Single-cell crop; bone marrow smear — 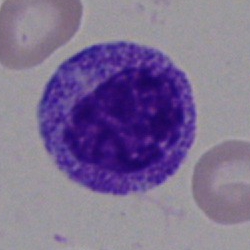Cell at the center identified as a myelocyte.